Bone marrow smear: 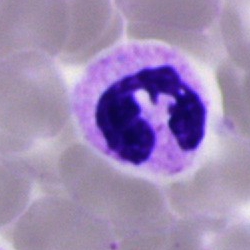

Morphological class: polymorphonuclear neutrophil.